Bone marrow aspirate smear.
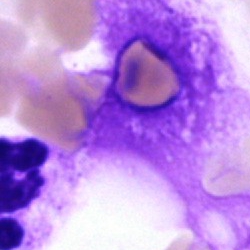

Artifact.